Peripheral blood film.
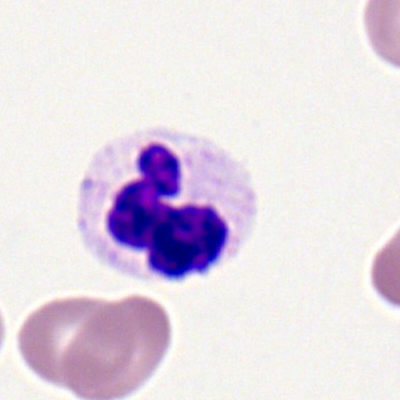Specimen: peripheral blood smear.
Cell type: polymorphonuclear neutrophil.
Lineage: myeloid.